MGG-stained. Bone marrow smear — 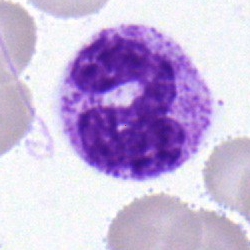 Specimen: bone marrow smear.
Cell type: segmented neutrophil.
Lineage: myeloid.